Bone marrow smear.
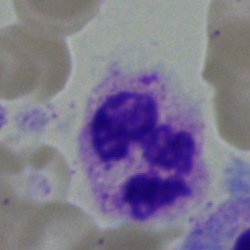 Q: Which cell type is shown here?
A: Segmented neutrophil.